Peripheral blood smear: 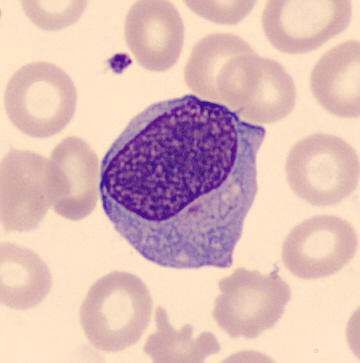Morphology — monocyte.